Bone marrow smear:
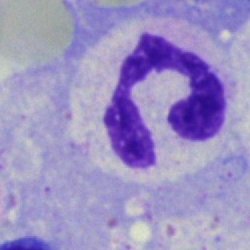Cell type — neutrophil (segmented).